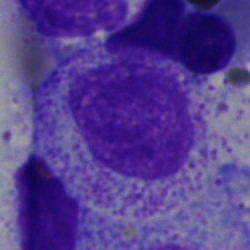

Morphology consistent with a myelocyte.